Bone marrow smear: 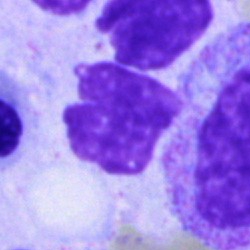

Morphological class = artifact.